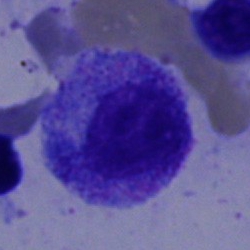 Classification: progranulocyte.